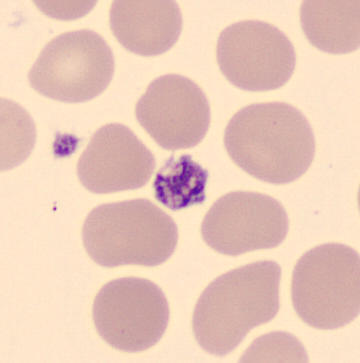 Peripheral blood film. Thrombocyte.